May-Grünwald-Giemsa stain. Bone marrow smear:
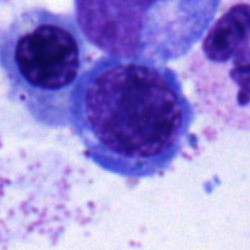

Cell type: monocyte.